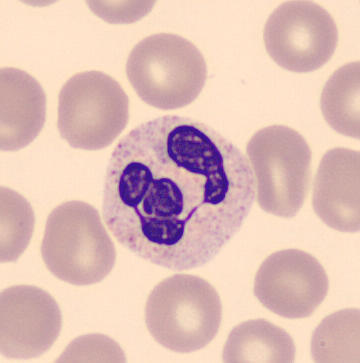

Specimen: peripheral blood smear.
Morphological class: polymorphonuclear neutrophil.